Bone marrow smear · image size 250×250 · May-Grünwald-Giemsa/Pappenheim stain: 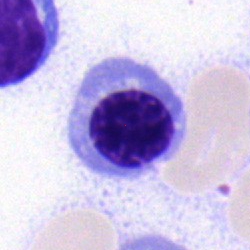
Cell type — nucleated red blood cell.